Bone marrow aspirate smear. 250×250: 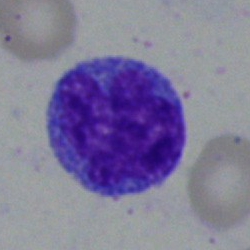 Showing a blast cell.